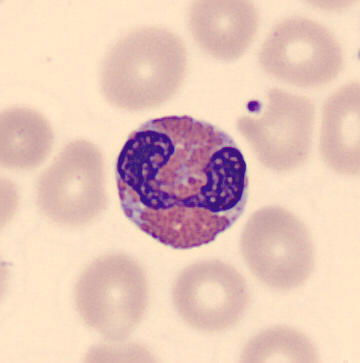 Cell at the center identified as an eosinophilic granulocyte.
Preparation: Peripheral blood film. Automated cell imaging (CellaVision DM96). Cropped around one cell.